Bone marrow aspirate smear; image size 250×250
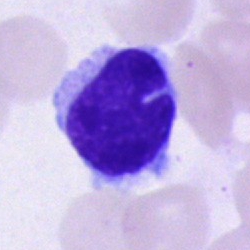Cell = monocyte.